40× oil immersion · bone marrow aspirate smear · Pappenheim-stained.
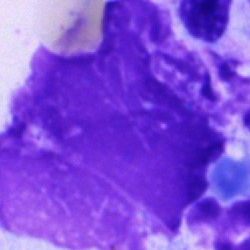

Morphology — artifact.